Bone marrow smear
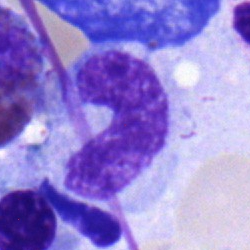

Morphology — neutrophil (band).